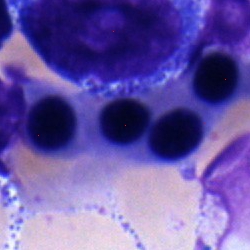 Morphological class — normoblast.